Bone marrow aspirate smear:
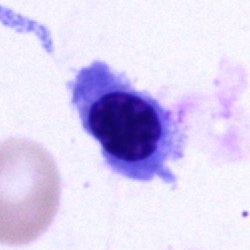
This is a normoblast.